Bone marrow smear — 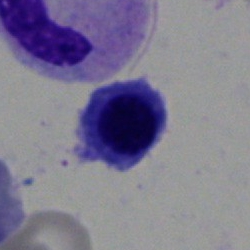

The cell type is nucleated red blood cell.